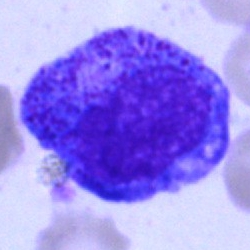

Bone marrow smear showing a progranulocyte.